Bone marrow smear · 250 by 250 pixels:
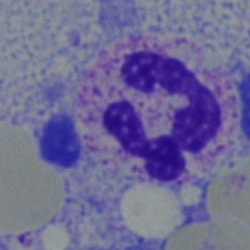Q: What type of cell is this?
A: Segmented neutrophil.